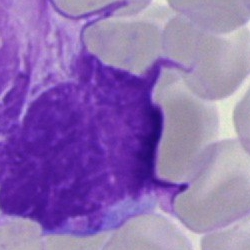Cell = artifact.